Bone marrow smear
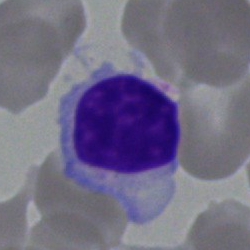 This is a lymphocyte.